Bone marrow smear.
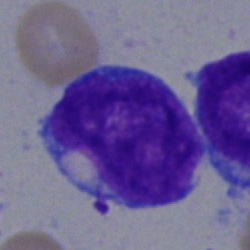
Q: Which cell type is shown here?
A: This is a blast.